40× oil immersion; bone marrow smear.
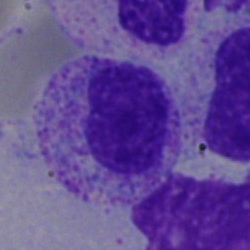 Q: What is shown here?
A: Myelocyte.